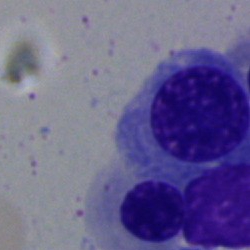 Cell type = nucleated red cell.